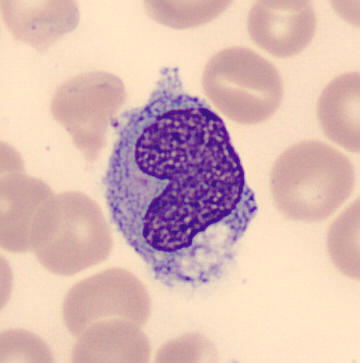
Peripheral blood film, cell at the center — monocyte.